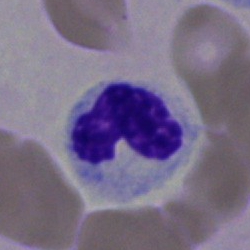

Cell type = polymorphonuclear neutrophil.